Brightfield, 40× oil-immersion objective; bone marrow smear; cropped around one cell: 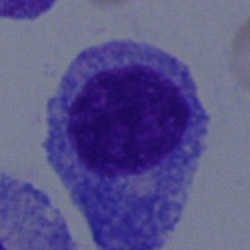Cell at the center identified as a progranulocyte.